Peripheral blood smear.
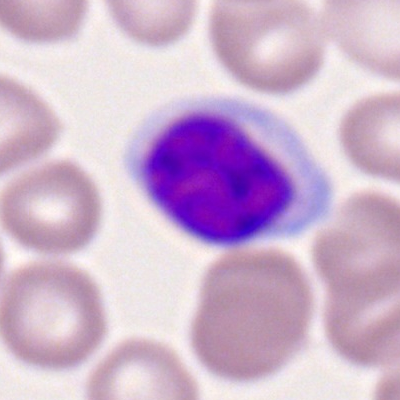

Classification: typical lymphocyte.